Bone marrow aspirate smear
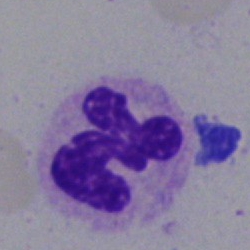Specimen: bone marrow aspirate smear.
Cell: segmented neutrophil.
Lineage: myeloid.